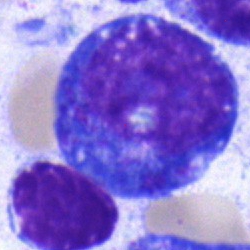 This is a promyelocyte.